Bone marrow smear.
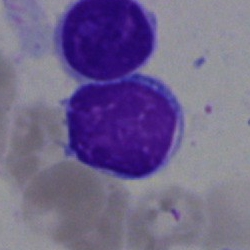

Morphology → lymphocyte.